Bone marrow smear; cropped around one cell
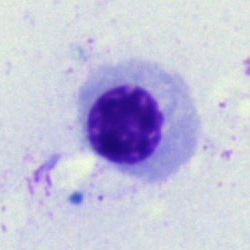{"cell_type": "nucleated red cell", "lineage": "erythroid"}